Single-cell crop. Peripheral blood film. 100× objective, oil immersion: 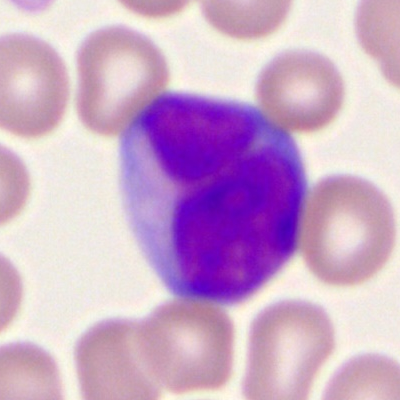
{"cell_type": "myeloblast", "lineage": "myeloid"}